Bone marrow smear: 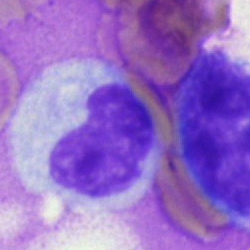
A metamyelocyte.